MGG-stained; bone marrow smear; 250 by 250 pixels — 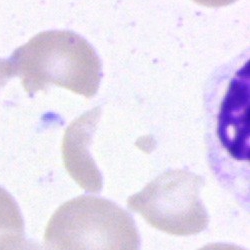 Morphology consistent with an artefact.